Bone marrow aspirate smear: 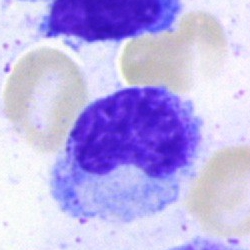

A metamyelocyte.